Field centered on one cell · bone marrow aspirate smear:
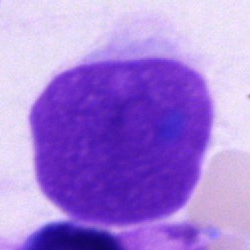 Specimen: bone marrow aspirate smear.
Morphological class: artifact.